Bone marrow aspirate smear: 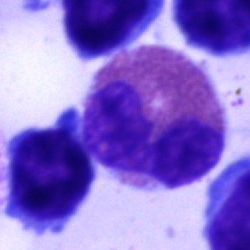 Impression — eosinophil.